40× oil immersion · bone marrow smear · 250×250.
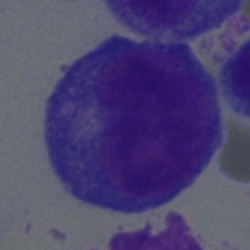 Q: What cell is this?
A: This is a promyelocyte.